250×250 · bone marrow aspirate smear.
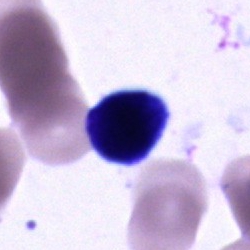 Morphology consistent with an unidentifiable cell.